40× objective, oil immersion · bone marrow smear:
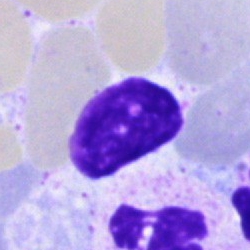 Artefact.